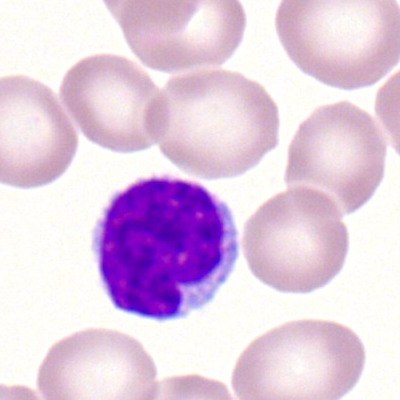
Single-cell crop from a peripheral blood smear: typical lymphocyte.